Bone marrow smear
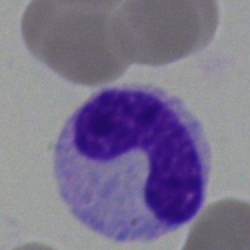

{"cell_type": "band neutrophil", "lineage": "myeloid"}